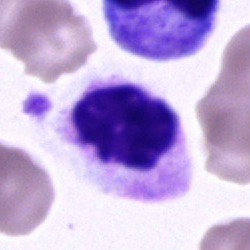

Bone marrow smear showing a polymorphonuclear neutrophil.